250×250 px. Brightfield, 40× oil-immersion objective. Bone marrow smear.
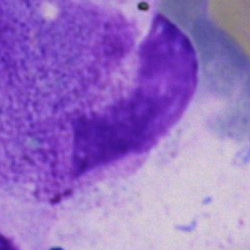 Q: What is shown here?
A: This is an artefact.